Peripheral blood film:
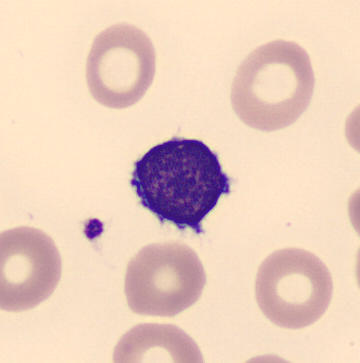 Classification = lymphocyte.